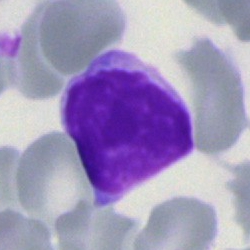
Specimen: bone marrow smear.
Morphological class: lymphocyte.